Bone marrow smear:
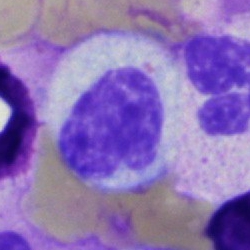

Q: What is shown here?
A: Metamyelocyte.